Peripheral blood film. 400 by 400 pixels: 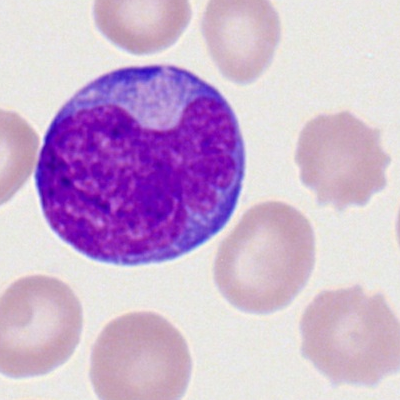
Morphology — myeloblast.